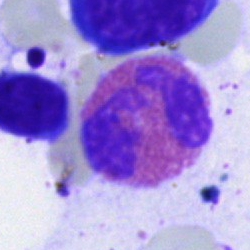 Morphological class: eosinophil.